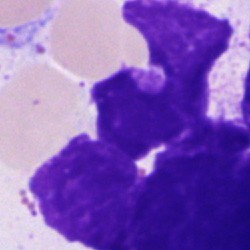

Q: What is shown here?
A: Artifact.